Bone marrow aspirate smear.
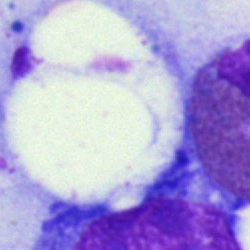
A stab cell.